Bone marrow smear · image size 250×250.
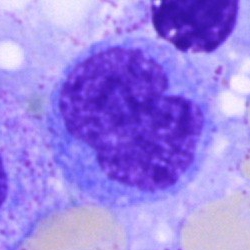
This is a monocyte.